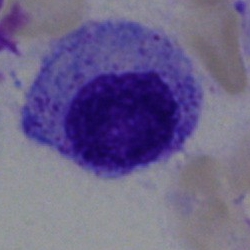

Q: Which cell type is shown here?
A: It is a progranulocyte.